Bone marrow aspirate smear
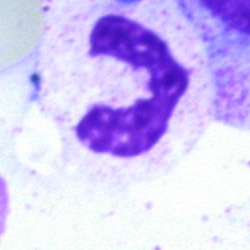
Q: What type of cell is this?
A: This is a neutrophil (segmented).